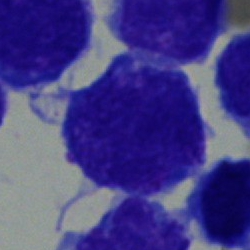 Classification — blast.